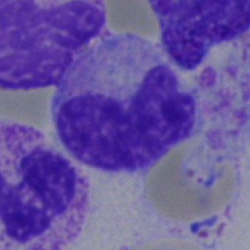Q: What type of cell is this?
A: This is a neutrophil (band).